Bone marrow smear:
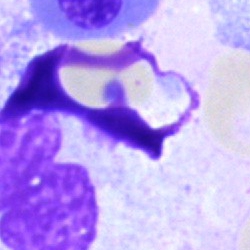
Q: What is shown here?
A: Artefact.